Bone marrow smear:
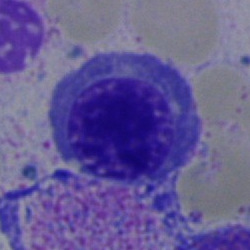 This is a nucleated red cell.